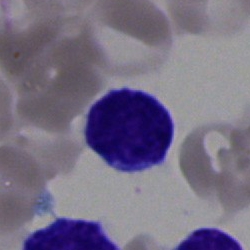Specimen: bone marrow smear.
Cell type: lymphocyte.
Lineage: lymphoid.